Bone marrow smear. Pappenheim-stained: 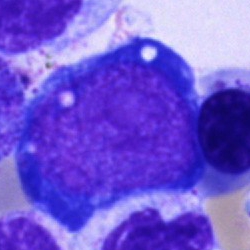
The cell shown is a pronormoblast.